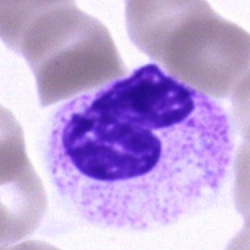
Q: What is the morphological classification of this cell?
A: This is a neutrophil (segmented).